Bone marrow smear — 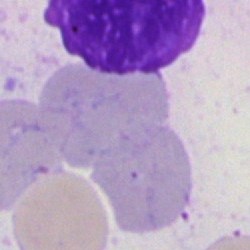

Morphology — artefact.